Bone marrow aspirate smear.
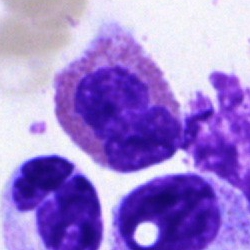
Classification = eosinophilic granulocyte.